Bone marrow aspirate smear. May-Grünwald-Giemsa/Pappenheim stain — 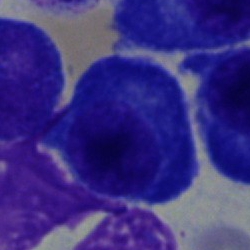Cell at the center identified as a plasmacyte.